250 by 250 pixels. 40× oil immersion. Bone marrow aspirate smear:
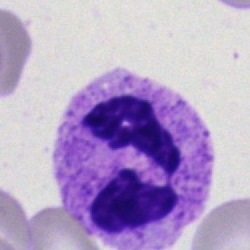 The classification is polymorphonuclear neutrophil.